Bone marrow smear.
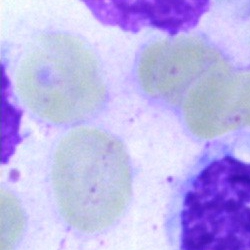 Specimen: bone marrow smear.
Classification: artifact.